May-Grünwald-Giemsa stain; bone marrow aspirate smear
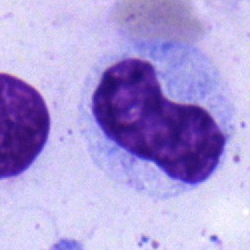Metamyelocyte.